Bone marrow smear.
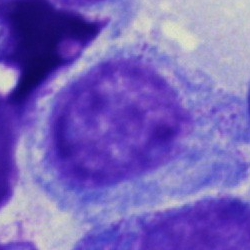

Q: What type of cell is this?
A: Promyelocyte.